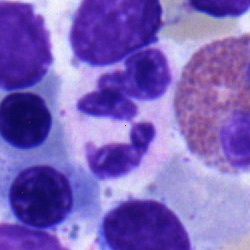This is a polymorphonuclear neutrophil.